Bone marrow smear:
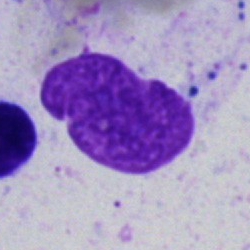
Morphology → artefact.